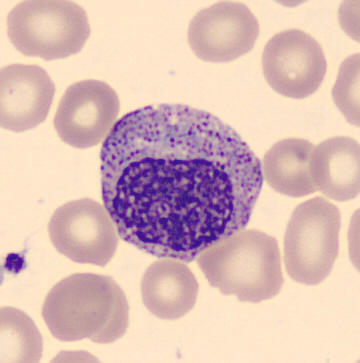
Morphology → myelocyte.